Field centered on one cell. Bone marrow smear. Image size 250×250.
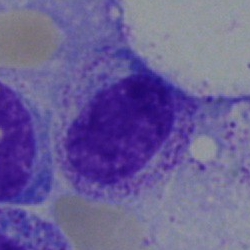 Q: Identify the cell.
A: It is a myelocyte.